May-Grünwald-Giemsa/Pappenheim stain · image size 250×250 · bone marrow aspirate smear.
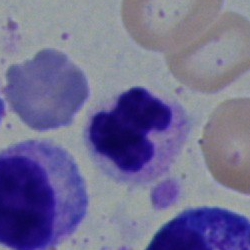

Q: What is the morphological classification of this cell?
A: A segmented neutrophil.